Bone marrow smear.
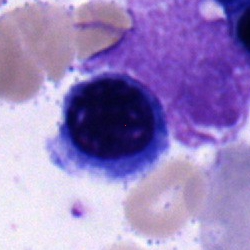 Q: Which cell type is shown here?
A: Erythroblast.